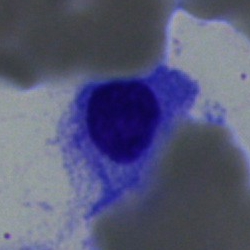 Q: What is the morphological classification of this cell?
A: This is a nucleated red blood cell.